Bone marrow aspirate smear. MGG-stained: 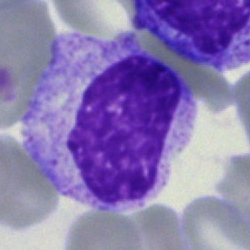
Classification — metamyelocyte.